Peripheral blood film: 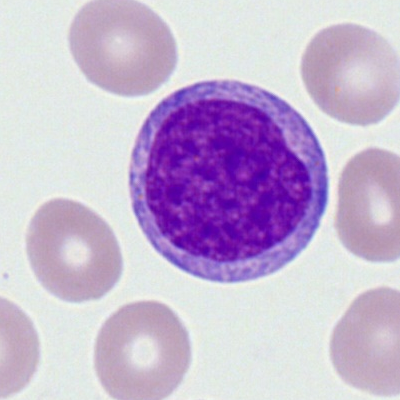 Showing a myeloblast.